Bone marrow aspirate smear. Pappenheim-stained: 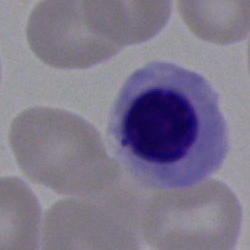
A normoblast.